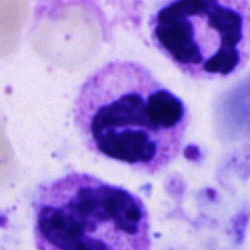 Cell type = neutrophil (segmented).